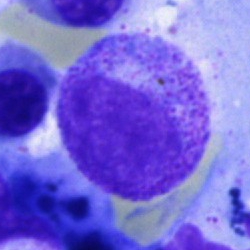Morphology — myelocyte.